Bone marrow smear; single-cell crop.
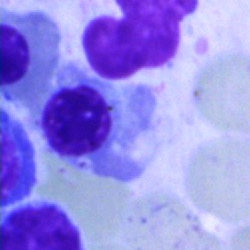 Cell: erythroblast.